Bone marrow aspirate smear. Cropped around one cell. Brightfield, 40× oil-immersion objective — 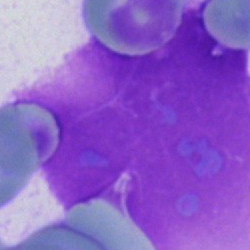Cell at the center identified as an artefact.